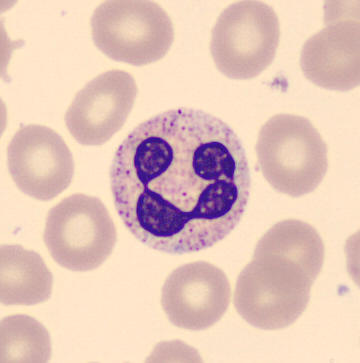 Acquisition: Peripheral blood film. The classification is segmented neutrophil.